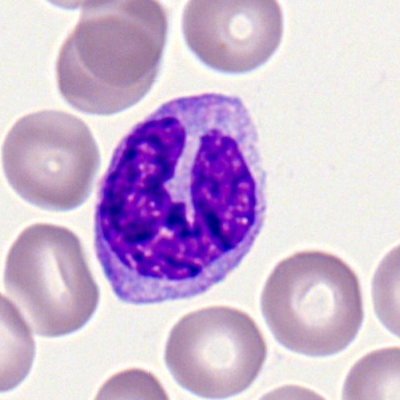 Morphological class: monocyte.